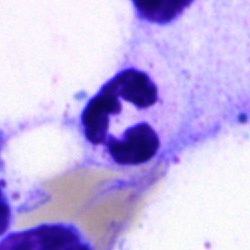Morphology → segmented neutrophil.